Peripheral blood film — 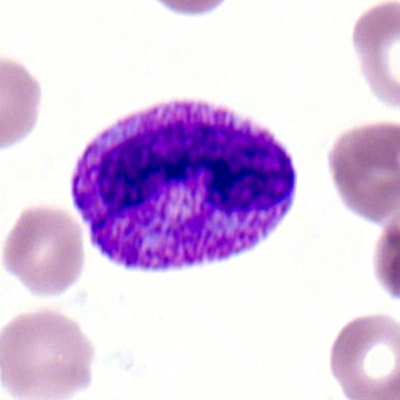 Showing a segmented neutrophil.